May-Grünwald-Giemsa/Pappenheim stain · bone marrow smear
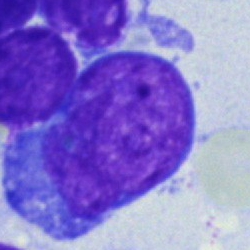

Morphology consistent with a blast.